Bone marrow aspirate smear · 40× objective, oil immersion.
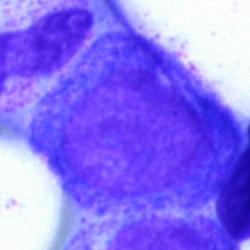
Showing a progranulocyte.